Bone marrow smear. 250×250. 40× oil immersion.
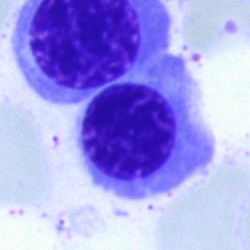

Morphology — erythroblast.